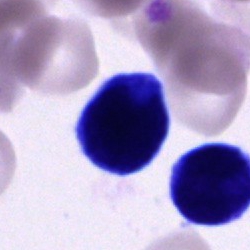Q: Which cell type is shown here?
A: It is an unidentifiable cell.